Bone marrow aspirate smear
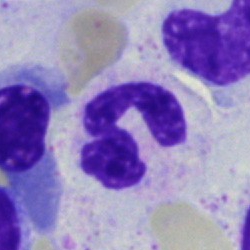

{"cell_type": "segmented neutrophil", "lineage": "myeloid"}